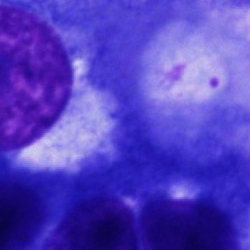

An other cell type on a bone marrow smear.